Bone marrow aspirate smear. 250×250 px: 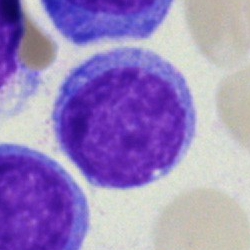Blast.